May-Grünwald-Giemsa/Pappenheim stain; bone marrow aspirate smear:
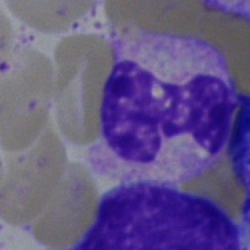 Stab cell.